Bone marrow smear · brightfield microscopy, 40× oil immersion · cropped around one cell.
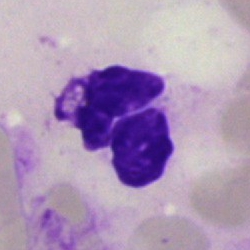

This is an artefact.